Cropped around one cell. Bone marrow smear:
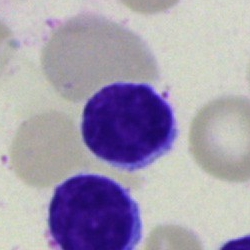Morphology consistent with a lymphocyte.